Bone marrow smear
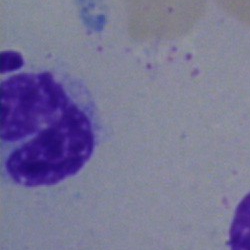
Cell at the center identified as a band neutrophil.